400 by 400 pixels. Romanowsky-type stain. Peripheral blood film.
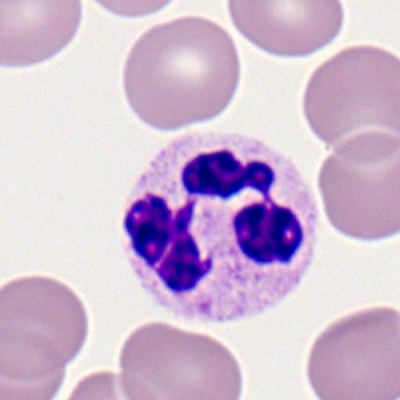 Impression → neutrophil (segmented).